Bone marrow smear; single-cell crop:
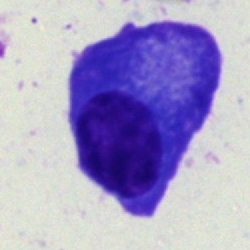
Impression → plasmacyte.